Brightfield microscopy, 40× oil immersion. 250×250 px. Bone marrow aspirate smear
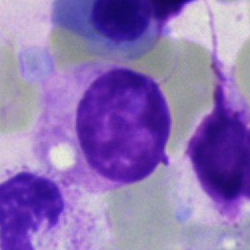Impression — artifact.